Bone marrow smear · 40× oil immersion.
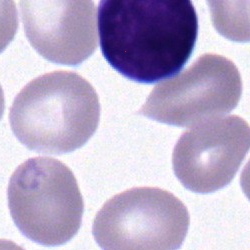
Cell at the center identified as a lymphocyte.